Bone marrow smear.
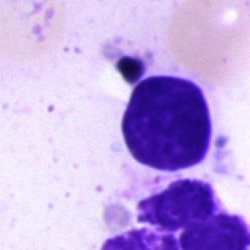 The cell shown is an artefact.